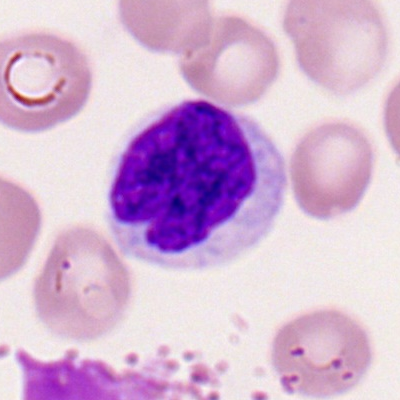
Q: What is shown here?
A: It is a polymorphonuclear neutrophil.